Romanowsky-stained. Peripheral blood film
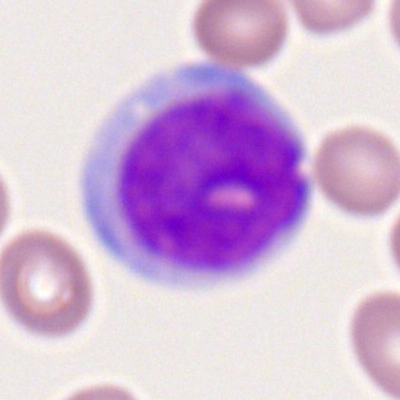
Cell type: myeloid blast.